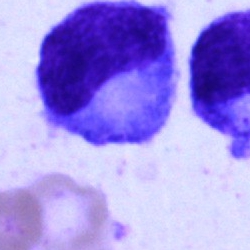
Morphological class = progranulocyte.